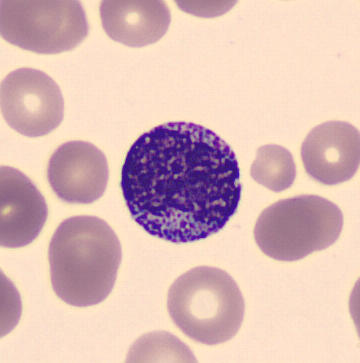

Specimen: peripheral blood film.
Classification: myelocyte.